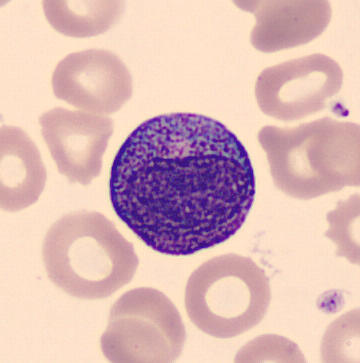Q: What is shown here?
A: It is a progranulocyte. Field centered on one cell; peripheral blood smear.